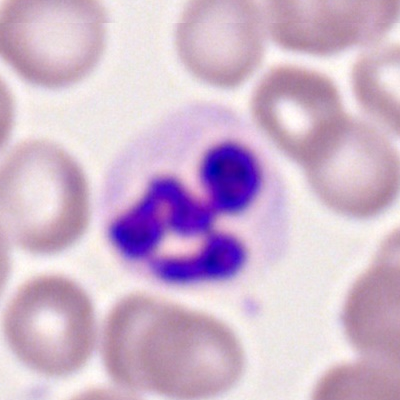
Cell: segmented neutrophil.